Bone marrow smear
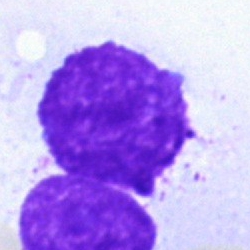Q: What is shown here?
A: It is an artifact.